Bone marrow aspirate smear; brightfield microscopy, 40× oil immersion:
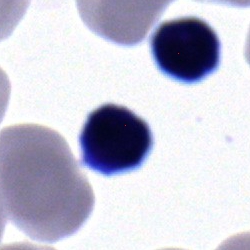 The cell shown is a lymphocyte.